Bone marrow aspirate smear.
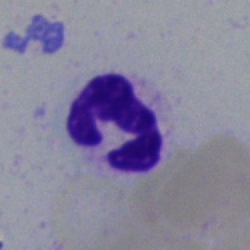

{"cell_type": "neutrophil (segmented)"}